Bone marrow aspirate smear.
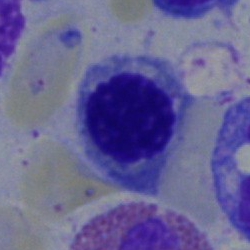

{"cell_type": "normoblast"}